Bone marrow smear:
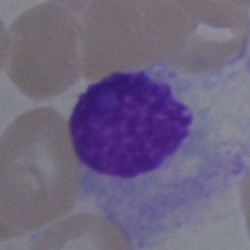

The cell shown is an artifact.